Bone marrow aspirate smear.
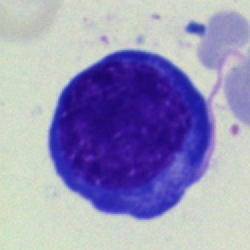Morphology — erythroblast.